Bone marrow smear; cell of interest centered in the field
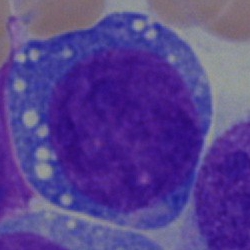

Classification — blast cell.